Bone marrow aspirate smear: 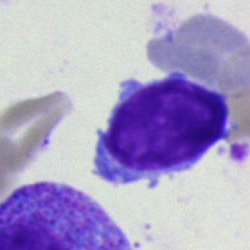
Q: Which cell type is shown here?
A: Lymphocyte.